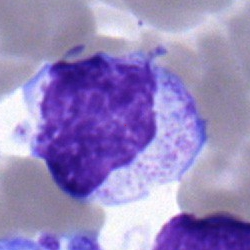

Cell — myelocyte.